Bone marrow smear · 250×250 · field centered on one cell
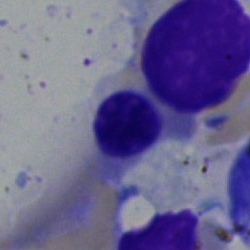This is a nucleated red cell.